Bone marrow aspirate smear — 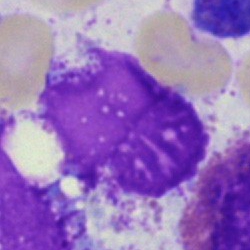Q: What is shown here?
A: An artefact.